Bone marrow smear.
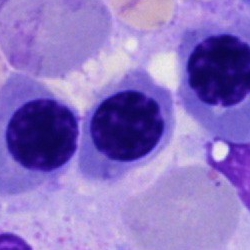Classification — nucleated red blood cell.